Field centered on one cell · bone marrow aspirate smear
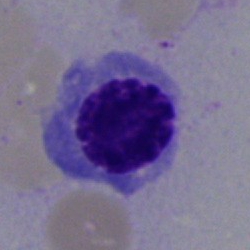

Specimen: bone marrow smear.
Cell type: nucleated red cell.
Lineage: erythroid.